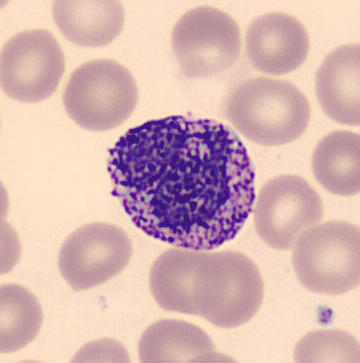Peripheral blood film. May-Grünwald-Giemsa-stained. Basophil.